100× objective, oil immersion; peripheral blood film: 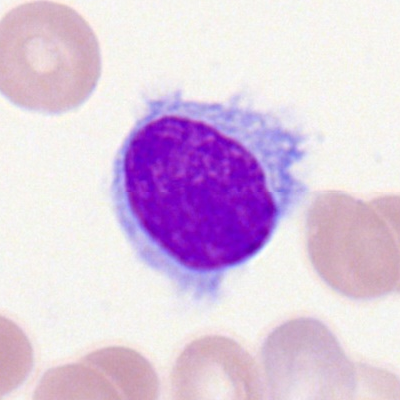Cell at the center identified as a typical lymphocyte.